Bone marrow smear — 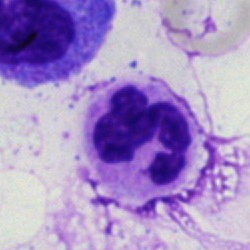
Segmented neutrophil.